May-Grünwald-Giemsa stain. Bone marrow aspirate smear. Field centered on one cell:
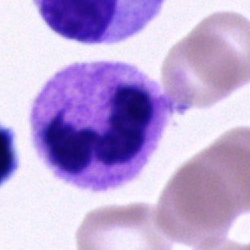Cell: neutrophil (segmented).